Bone marrow smear: 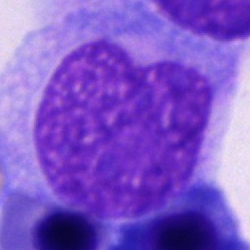 Showing an artefact.